Bone marrow aspirate smear — 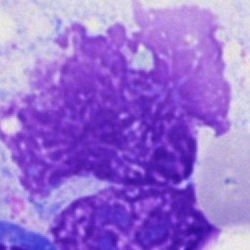
Impression — artefact.